Peripheral blood film:
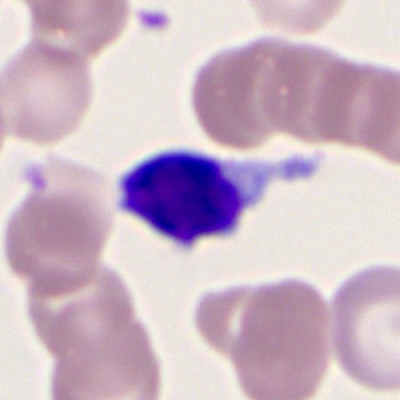
Specimen: peripheral blood film.
Classification: typical lymphocyte.
Lineage: lymphoid.